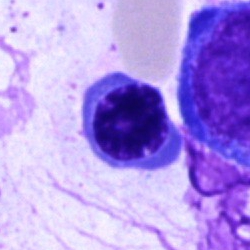 Q: What is the morphological classification of this cell?
A: Erythroblast.